Bone marrow smear:
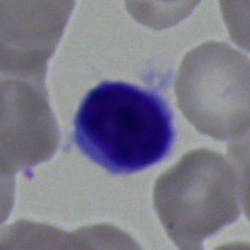

Morphological class: lymphocyte.